Bone marrow smear: 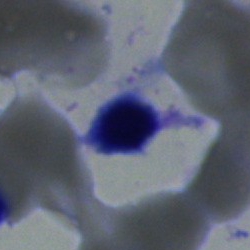Q: What type of cell is this?
A: A nucleated red blood cell.